250×250 · cell of interest centered in the field · bone marrow aspirate smear: 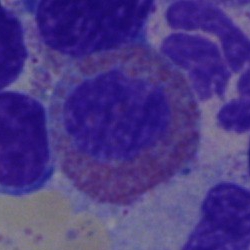Morphology — eosinophilic granulocyte.